40× oil immersion. Bone marrow aspirate smear
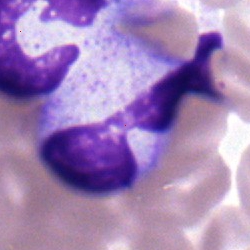 Q: What is shown here?
A: Segmented neutrophil.